Bone marrow aspirate smear — 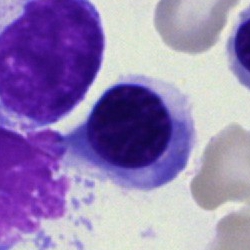Morphology — erythroblast.